Bone marrow aspirate smear
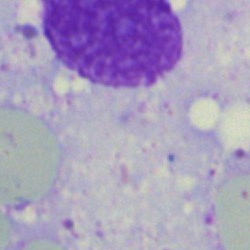
The cell shown is an artifact.